Bone marrow smear; cell of interest centered in the field
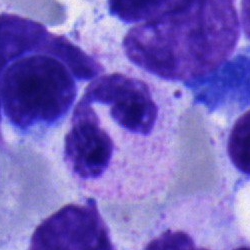 This is a neutrophil (segmented).